Bone marrow smear
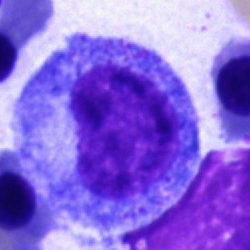Impression → promyelocyte.